MGG-stained. Bone marrow smear.
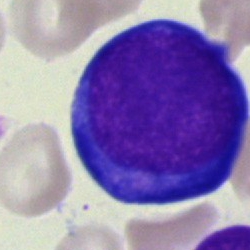

Q: Which cell type is shown here?
A: Pronormoblast.